Bone marrow smear:
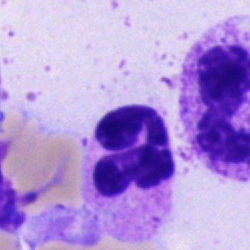A segmented neutrophil.